Bone marrow aspirate smear · 250 by 250 pixels · May-Grünwald-Giemsa stain — 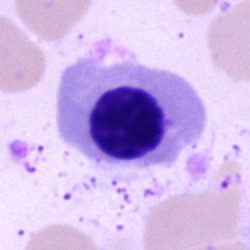

This is a nucleated red blood cell.